Peripheral blood smear
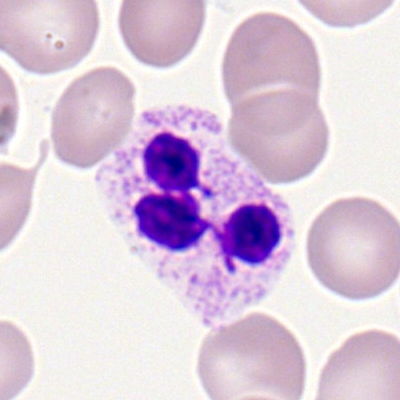 The cell is segmented neutrophil.